Bone marrow aspirate smear: 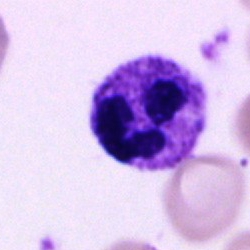
Morphology → polymorphonuclear neutrophil.